Bone marrow smear
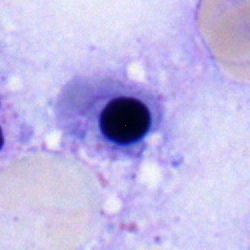

Cell type: erythroblast.